Bone marrow aspirate smear; brightfield, 40× oil-immersion objective; 250 by 250 pixels
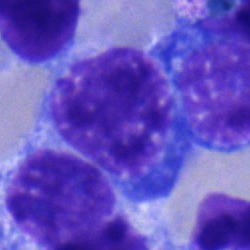
Showing a nucleated red cell.